Bone marrow aspirate smear
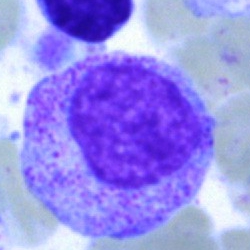 Specimen: bone marrow aspirate smear.
Cell: myelocyte.
Lineage: myeloid.